Bone marrow aspirate smear; brightfield microscopy, 40× oil immersion; 250×250 px:
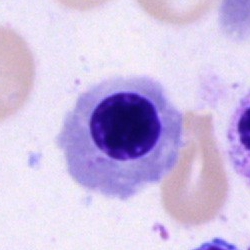 The morphological class is nucleated red blood cell.